Bone marrow smear: 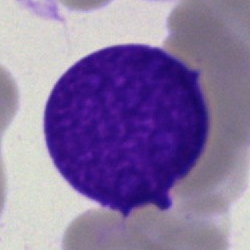 Specimen: bone marrow aspirate smear.
Cell type: artefact.